Bone marrow smear:
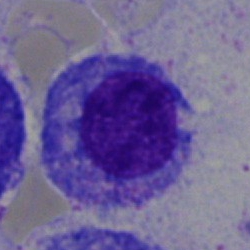
Cell: progranulocyte.